Bone marrow smear
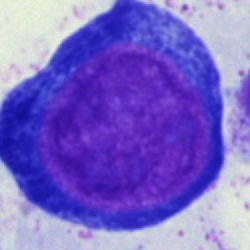
Specimen: bone marrow smear.
Morphological class: proerythroblast.
Lineage: erythroid.